Bone marrow smear — 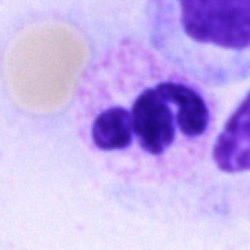Morphology consistent with a polymorphonuclear neutrophil.